Bone marrow smear · 250×250 px — 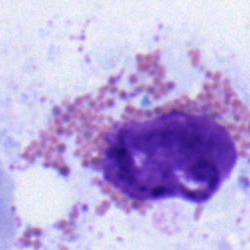
Cell = eosinophilic granulocyte.